Bone marrow aspirate smear. Field centered on one cell:
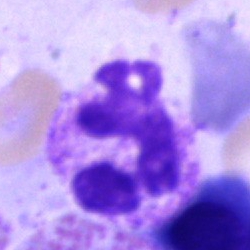Cell type — polymorphonuclear neutrophil.